40× objective, oil immersion; bone marrow aspirate smear.
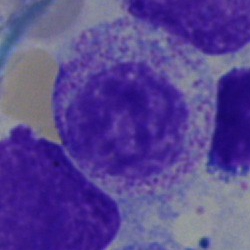
{"cell_type": "myelocyte", "lineage": "myeloid"}